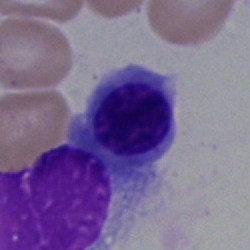 Specimen: bone marrow smear.
Cell type: nucleated red blood cell.